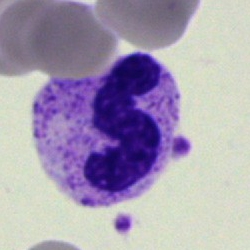{"cell_type": "neutrophil (segmented)", "lineage": "myeloid"}